Bone marrow aspirate smear.
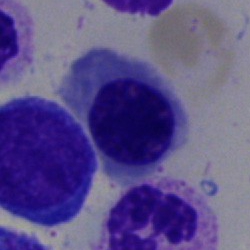
Nucleated red cell.